Bone marrow smear.
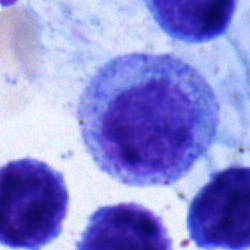Specimen: bone marrow aspirate smear.
Classification: myelocyte.
Lineage: myeloid.